Bone marrow smear.
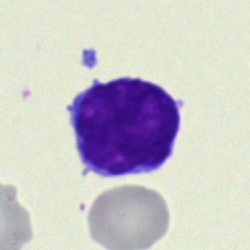
This is a lymphocyte.